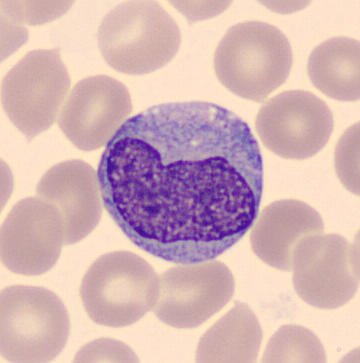

Image: Peripheral blood smear; May-Grünwald-Giemsa-stained.

A monocyte.